Bone marrow aspirate smear — 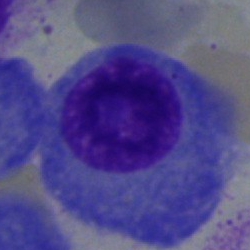Classification: plasmacyte.